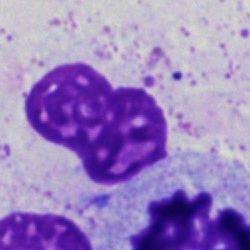
Morphology — artifact.